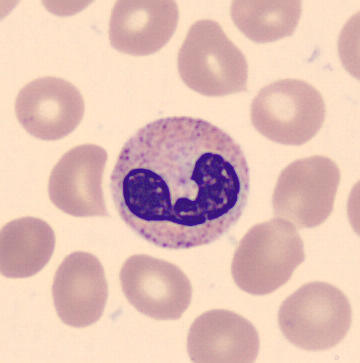
Impression → segmented neutrophil.